Bone marrow aspirate smear: 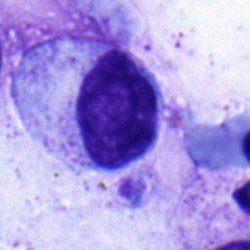The cell shown is a myelocyte.